Field centered on one cell. Peripheral blood smear.
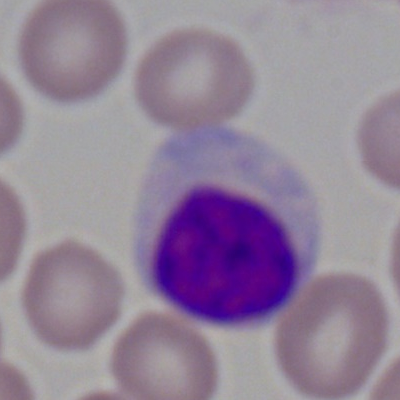 Morphology — lymphocyte.